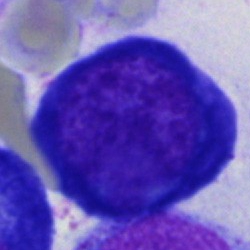
Specimen: bone marrow aspirate smear.
Classification: pronormoblast.